Bone marrow smear — 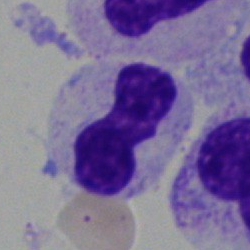 The cell shown is a band neutrophil.